250×250 px. MGG-stained. Bone marrow smear.
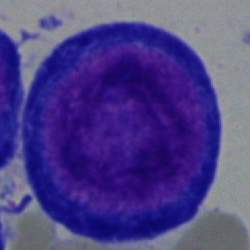Impression → proerythroblast.